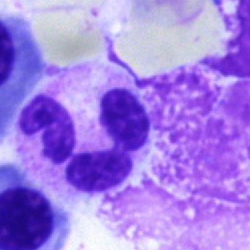Cell type = segmented neutrophil.